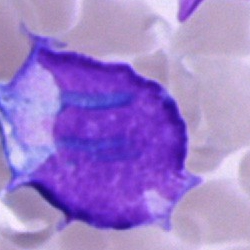An unidentifiable cell on a bone marrow smear.